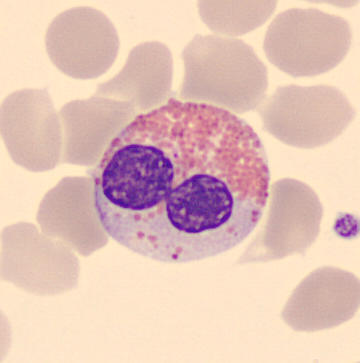
Q: What cell is this?
A: Eosinophilic granulocyte.